Cell of interest centered in the field · bone marrow aspirate smear · MGG-stained: 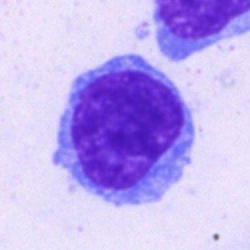

A lymphocyte.